Bone marrow smear; brightfield, 40× oil-immersion objective
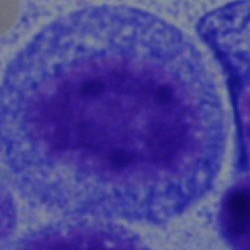Q: What type of cell is this?
A: This is a promyelocyte.